Bone marrow smear. Brightfield, 40× oil-immersion objective
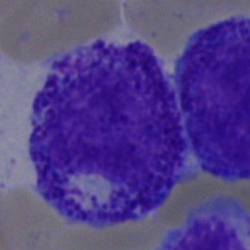 Q: What is the morphological classification of this cell?
A: It is a myelocyte.